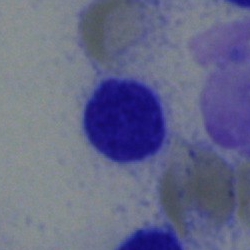
Morphological class = lymphocyte.